Bone marrow smear: 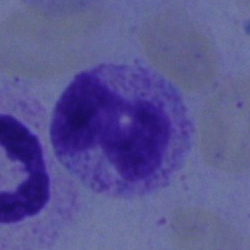
Cell: band neutrophil.